Peripheral blood film; MGG stain: 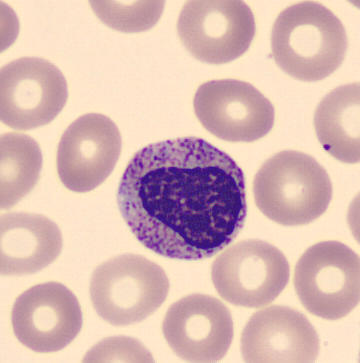

Q: Identify the cell.
A: Myelocyte.